Bone marrow smear:
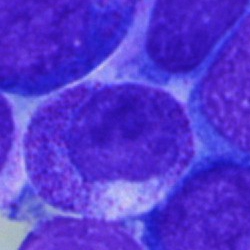Cell type — myelocyte.